Bone marrow aspirate smear. Cell of interest centered in the field:
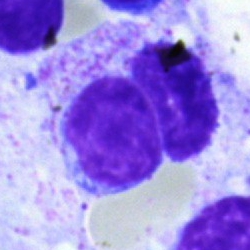
Impression → lymphocyte.